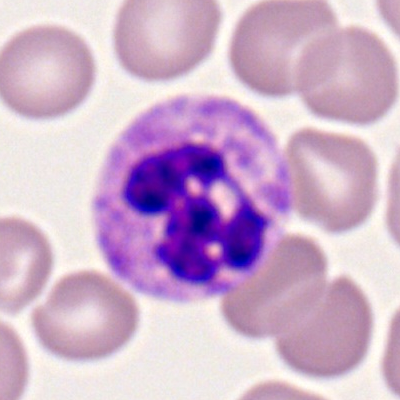 Morphology consistent with a segmented neutrophil.